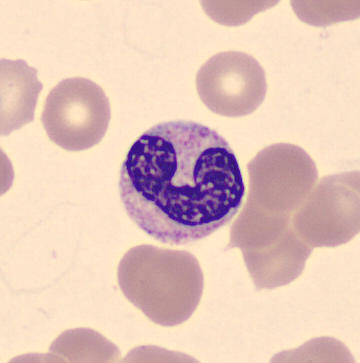 Q: What is shown here?
A: It is a band neutrophil.